Bone marrow smear: 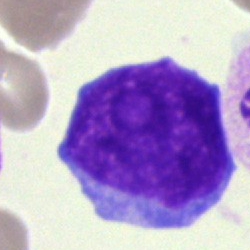

Specimen: bone marrow aspirate smear.
Cell: blast.